Cropped around one cell; bone marrow smear — 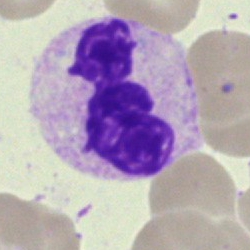
Specimen: bone marrow smear.
Cell type: segmented neutrophil.
Lineage: myeloid.